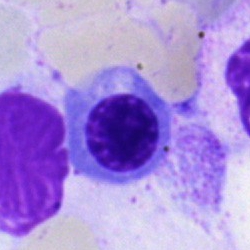

Morphological class = nucleated red blood cell.